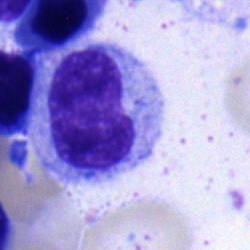

Q: What is the morphological classification of this cell?
A: It is a metamyelocyte.